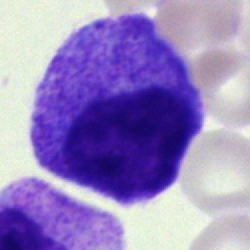
Morphological class — progranulocyte.